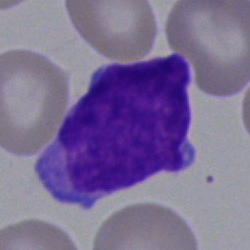 A blast on a bone marrow smear.